Brightfield, 100× oil-immersion objective · peripheral blood film
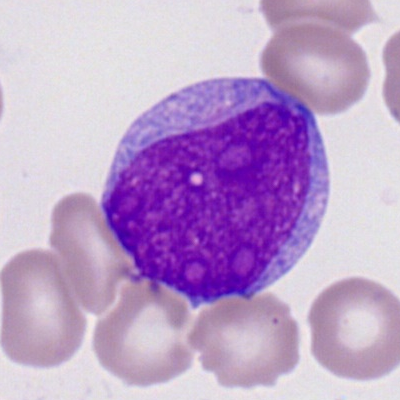 Myeloid blast.